Bone marrow smear: 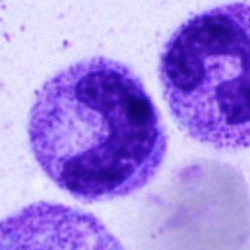
Classification: band-form neutrophil.